Bone marrow smear · cell of interest centered in the field
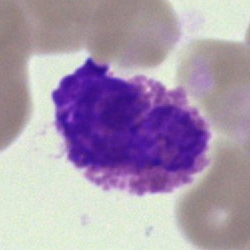 {"cell_type": "eosinophilic granulocyte"}